Bone marrow smear: 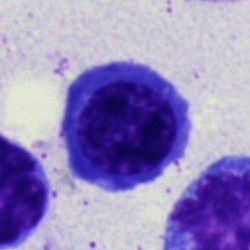

Nucleated red blood cell.